Bone marrow smear: 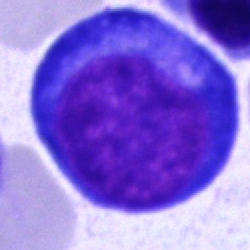 The classification is proerythroblast.